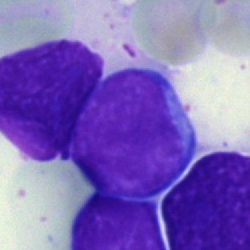Q: Identify the cell.
A: It is a lymphocyte.